Bone marrow smear · May-Grünwald-Giemsa stain · 40× objective, oil immersion:
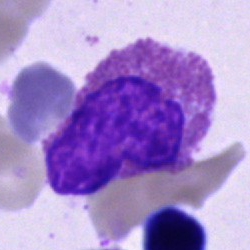
{"cell_type": "eosinophil", "lineage": "myeloid"}